Bone marrow aspirate smear. 250×250 px — 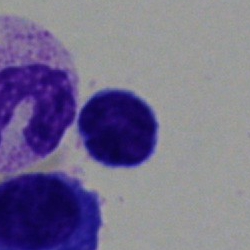
Cell at the center identified as a lymphocyte.